Peripheral blood smear:
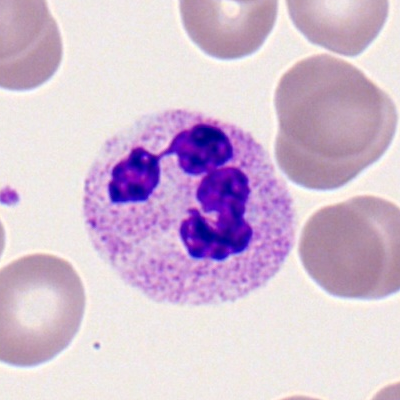 A polymorphonuclear neutrophil.